Brightfield microscopy, 40× oil immersion. Bone marrow aspirate smear. May-Grünwald-Giemsa/Pappenheim stain
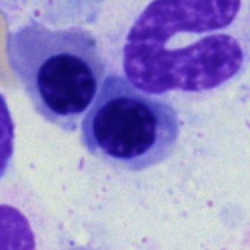Nucleated red cell.